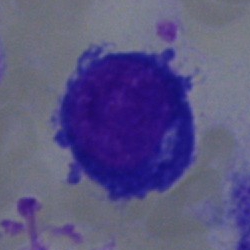Q: Identify the cell.
A: It is a pronormoblast.